Bone marrow aspirate smear — 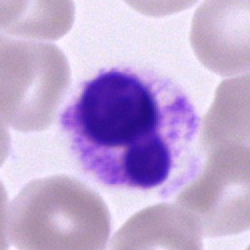

Specimen: bone marrow smear.
Morphological class: neutrophil (segmented).
Lineage: myeloid.